Bone marrow aspirate smear: 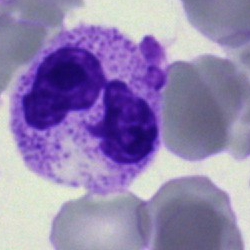

The cell type is polymorphonuclear neutrophil.